Bone marrow smear — 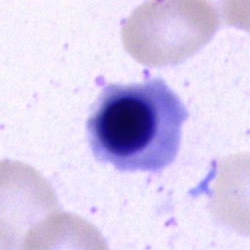
Cell type: erythroblast.